Bone marrow aspirate smear
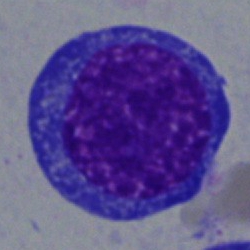

A proerythroblast.